Bone marrow smear: 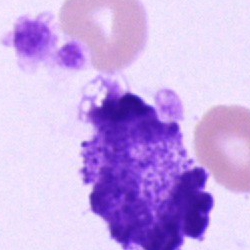Q: What is shown here?
A: An artefact.